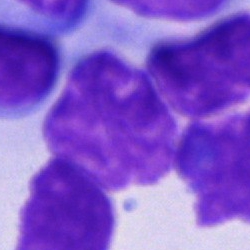 Q: Which cell type is shown here?
A: This is an unidentifiable cell.